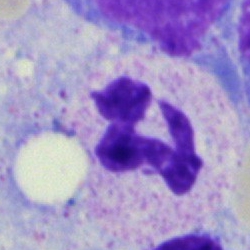 Bone marrow aspirate smear, cell at the center — neutrophil (segmented).